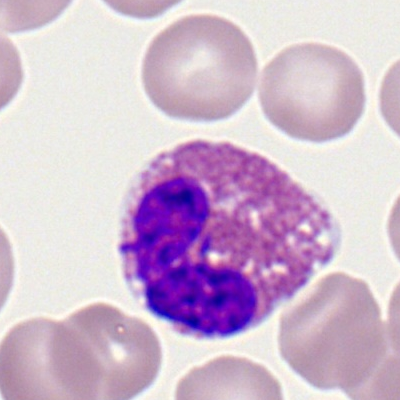 Eosinophilic granulocyte.